Cropped around one cell. Bone marrow aspirate smear. 40× objective, oil immersion — 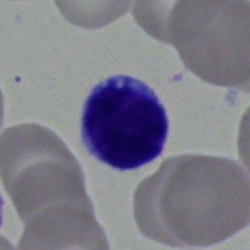This is a lymphocyte.